Romanowsky-type stain. Peripheral blood film.
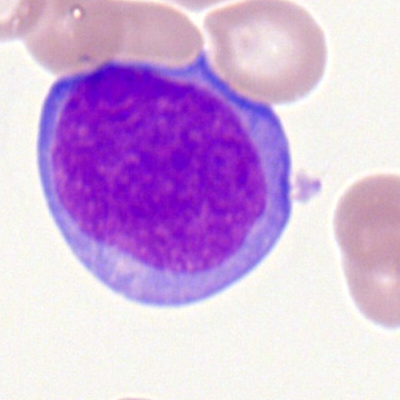Morphology consistent with a myeloid blast.